Peripheral blood smear. Cropped around one cell — 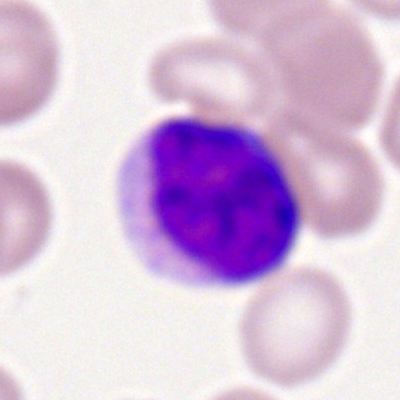 Morphology — typical lymphocyte.